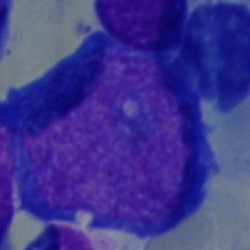

Cell type — pronormoblast.